Bone marrow aspirate smear; May-Grünwald-Giemsa stain: 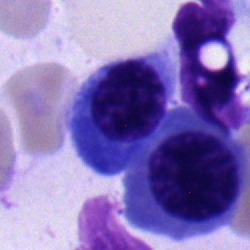

A nucleated red blood cell.